Bone marrow smear:
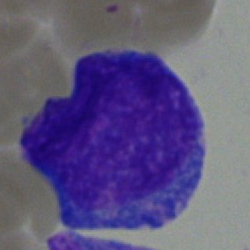Q: Identify the cell.
A: It is a blast cell.